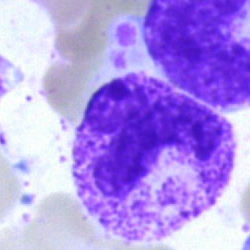
Q: What is shown here?
A: Segmented neutrophil.